250×250; bone marrow aspirate smear; single-cell crop:
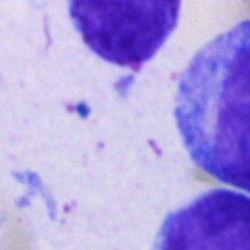 Showing an unidentifiable cell.